Bone marrow smear — 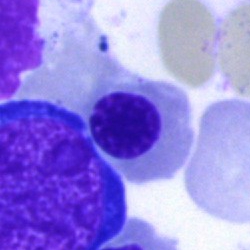 Showing a normoblast.